Bone marrow aspirate smear; 250 by 250 pixels — 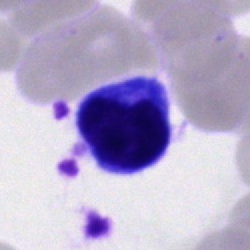 {"cell_type": "lymphocyte", "lineage": "lymphoid"}